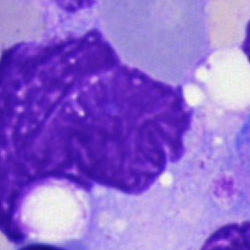

Specimen: bone marrow smear.
Morphological class: artifact.